Bone marrow aspirate smear. Cropped around one cell — 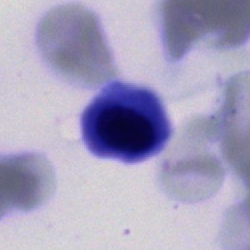

Cell = unidentifiable cell.